Bone marrow aspirate smear. Field centered on one cell — 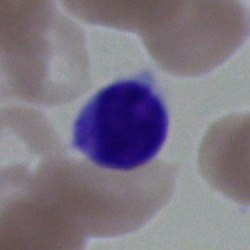
Specimen: bone marrow smear.
Classification: lymphocyte.